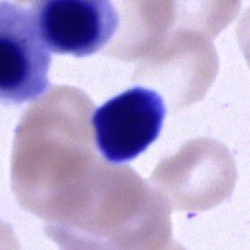The morphological class is unidentifiable cell.